May-Grünwald-Giemsa/Pappenheim stain. Bone marrow aspirate smear
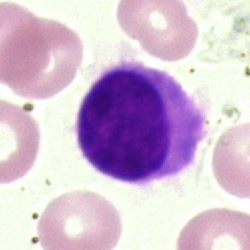

Specimen: bone marrow aspirate smear.
Classification: hairy cell.
Lineage: lymphoid.